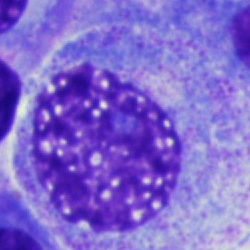
Morphological class — progranulocyte.